Cropped around one cell · May-Grünwald-Giemsa stain · bone marrow smear
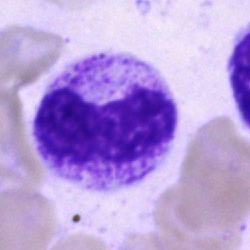 Q: What is the morphological classification of this cell?
A: It is a metamyelocyte.